250 by 250 pixels. Bone marrow smear: 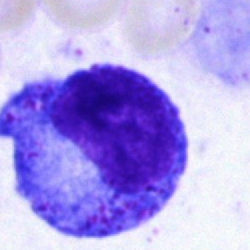
Cell = promyelocyte.